Bone marrow aspirate smear: 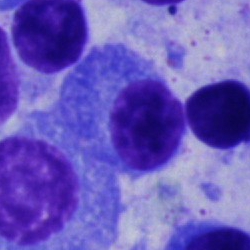 A plasma cell.